Bone marrow smear:
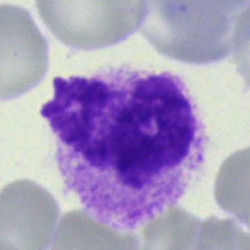 Morphology consistent with an artifact.